Bone marrow aspirate smear. 40× oil immersion
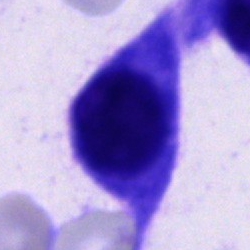 Other cell.